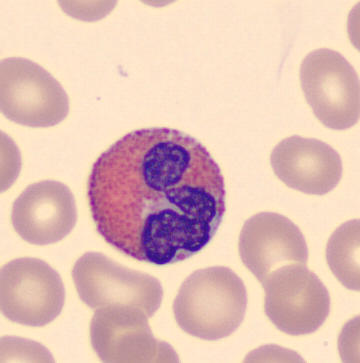Image: Peripheral blood smear.

Impression → eosinophilic granulocyte.